Peripheral blood smear. Field centered on one cell — 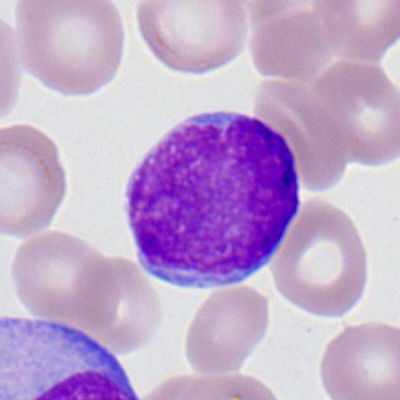Q: Identify the cell.
A: This is a myeloblast.